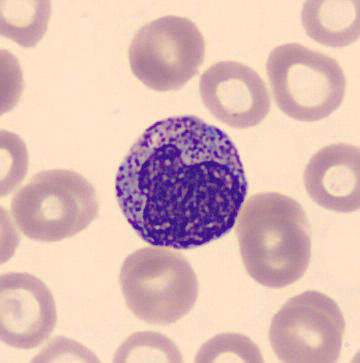

Specimen: peripheral blood film.
Classification: myelocyte.